250×250 px · bone marrow smear · brightfield microscopy, 40× oil immersion.
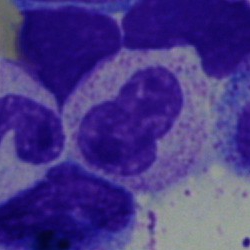
Cell at the center identified as a band neutrophil.